Bone marrow aspirate smear.
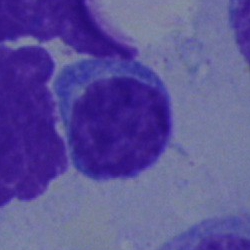Morphology consistent with a lymphocyte.